Bone marrow smear · brightfield, 40× oil-immersion objective · May-Grünwald-Giemsa/Pappenheim stain:
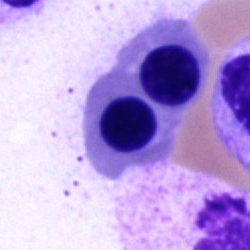
The cell shown is a normoblast.